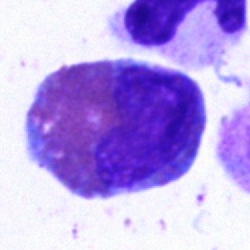
Q: What type of cell is this?
A: An eosinophil.